Bone marrow aspirate smear — 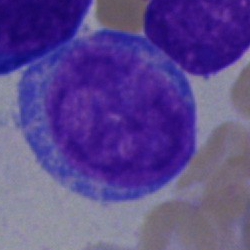Classification — blast.